Bone marrow smear: 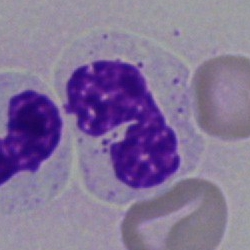

Showing a polymorphonuclear neutrophil.